Bone marrow aspirate smear: 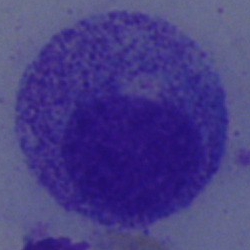
The cell type is myelocyte.